Pappenheim-stained. Bone marrow aspirate smear.
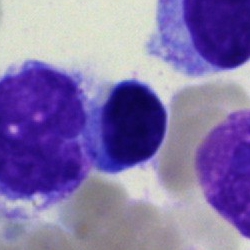 Specimen: bone marrow smear.
Cell: lymphocyte.
Lineage: lymphoid.